Bone marrow aspirate smear: 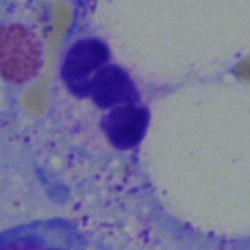

{"cell_type": "neutrophil (segmented)", "lineage": "myeloid"}